Bone marrow aspirate smear
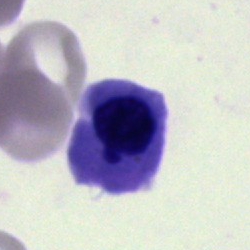
A nucleated red cell.